Bone marrow aspirate smear.
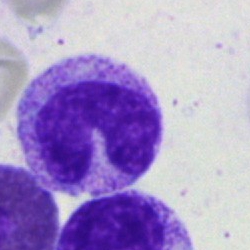Classification = band-form neutrophil.